Bone marrow smear; 250×250 px
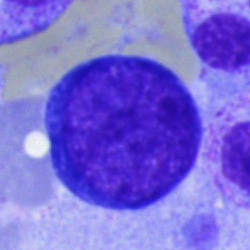Cell: pronormoblast.